Bone marrow smear
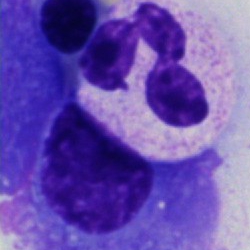Q: Identify the cell.
A: A neutrophil (segmented).